Bone marrow smear
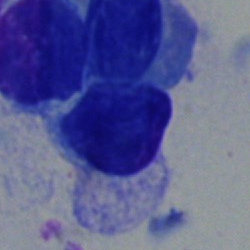
Specimen: bone marrow aspirate smear.
Classification: lymphocyte.
Lineage: lymphoid.